Cropped around one cell · bone marrow aspirate smear — 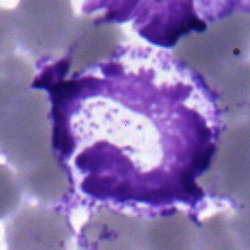
Specimen: bone marrow smear.
Classification: polymorphonuclear neutrophil.